Bone marrow aspirate smear: 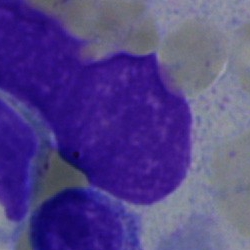

Specimen: bone marrow smear.
Cell: blast.